Bone marrow aspirate smear:
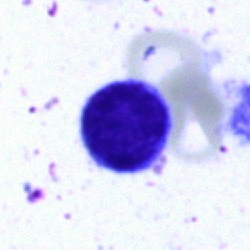 The classification is lymphocyte.